Bone marrow aspirate smear — 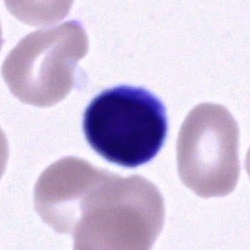 Morphology consistent with a lymphocyte.